Bone marrow smear:
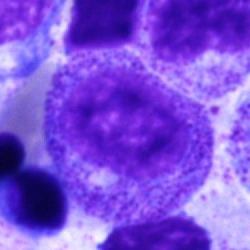 Specimen: bone marrow smear.
Morphological class: myelocyte.